Brightfield, 40× oil-immersion objective. Cell of interest centered in the field. Bone marrow smear: 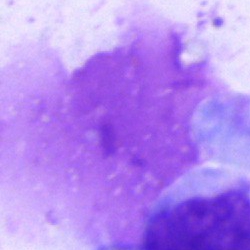
The cell is artifact.